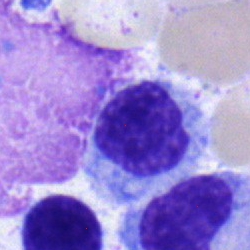{"cell_type": "myelocyte", "lineage": "myeloid"}